Peripheral blood smear. 360×363 px. CellaVision DM96
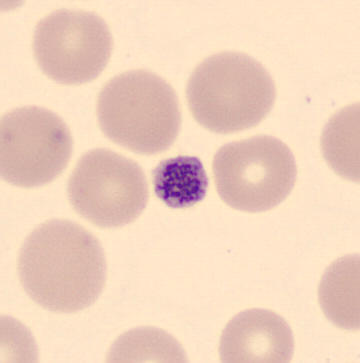

Q: What is this?
A: A thrombocyte.